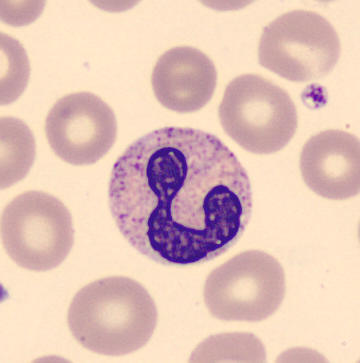 Neutrophil (segmented). Image: Peripheral blood film.